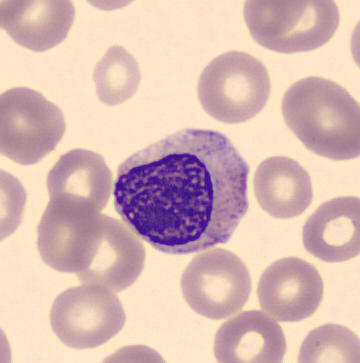 This is a myelocyte. Image: Peripheral blood smear.